Image size 400×400; peripheral blood film — 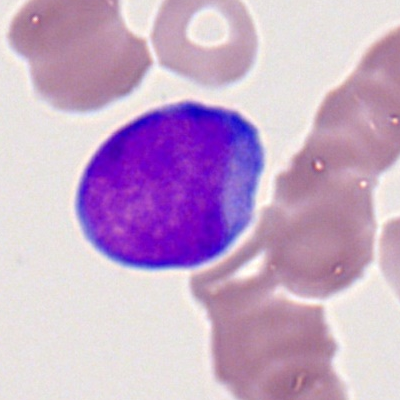Q: What is shown here?
A: It is a myeloid blast.